Peripheral blood film — 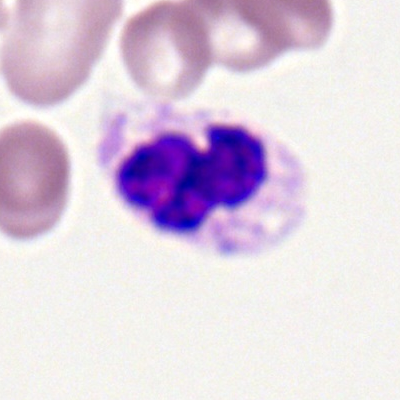

Impression — polymorphonuclear neutrophil.